Bone marrow smear:
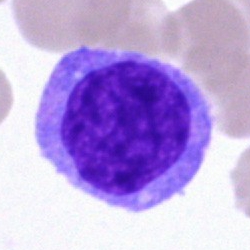
Showing a blast.